Bone marrow aspirate smear: 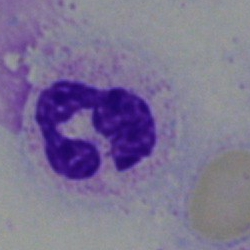
A neutrophil (segmented).